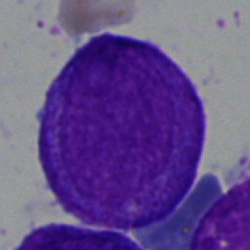 A progranulocyte.